Bone marrow aspirate smear; field centered on one cell.
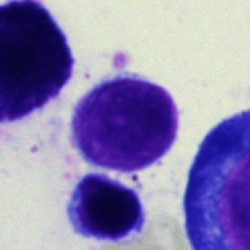

Impression — lymphocyte.